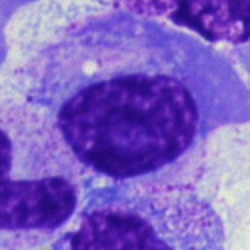
Plasmacyte.